Bone marrow aspirate smear: 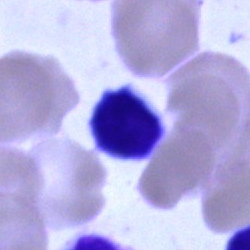
Cell at the center identified as a lymphocyte.